Bone marrow aspirate smear.
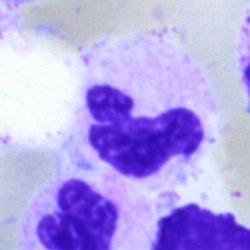

Q: What is the morphological classification of this cell?
A: This is a neutrophil (segmented).